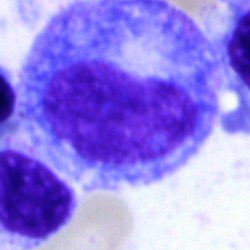 Q: What is shown here?
A: This is a promyelocyte.